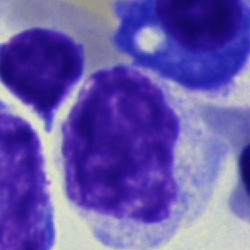

Cell type: myelocyte.